Brightfield, 40× oil-immersion objective · bone marrow aspirate smear:
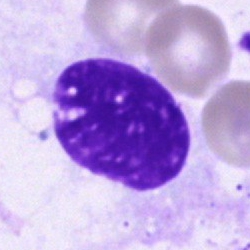
Q: What is shown here?
A: This is an artifact.